Bone marrow smear.
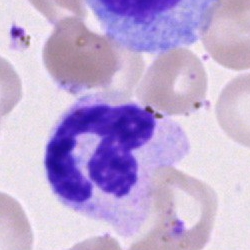
The cell shown is a polymorphonuclear neutrophil.